Bone marrow smear; cell of interest centered in the field:
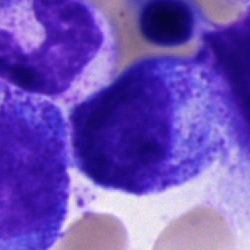
Cell type: promyelocyte.